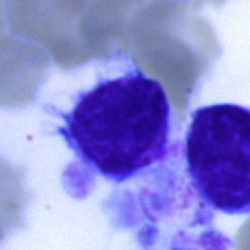 Impression → hairy cell.